Bone marrow aspirate smear
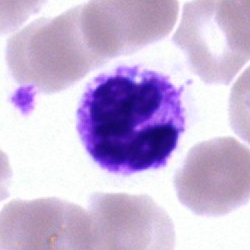 Cell type = polymorphonuclear neutrophil.